Bone marrow aspirate smear
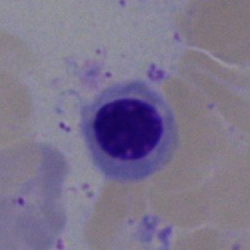
Showing a nucleated red cell.